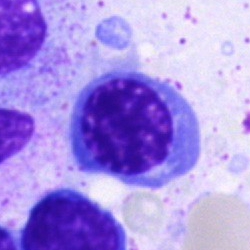 Impression — nucleated red cell.